Peripheral blood smear:
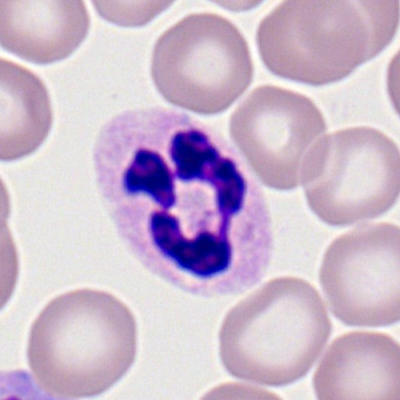
Morphology → polymorphonuclear neutrophil.